Bone marrow smear
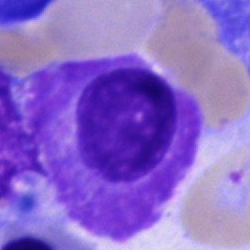The cell is plasmacyte.